Bone marrow aspirate smear; MGG-stained: 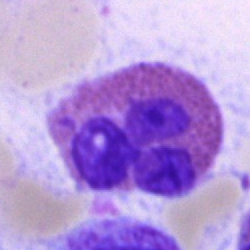Eosinophilic granulocyte.